MGG-stained. Bone marrow aspirate smear: 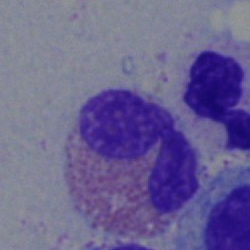 The cell shown is an eosinophilic granulocyte.